Bone marrow smear. Cropped around one cell.
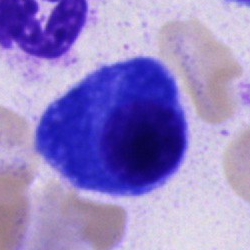Cell = plasma cell.